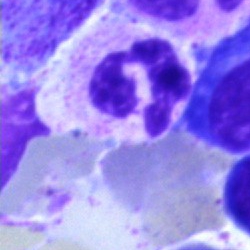 Single-cell crop from a bone marrow smear: neutrophil (segmented).